40× objective, oil immersion; bone marrow smear: 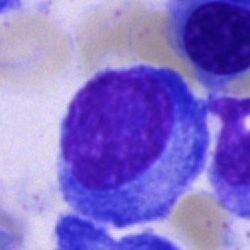Morphology — plasmacyte.